Bone marrow aspirate smear — 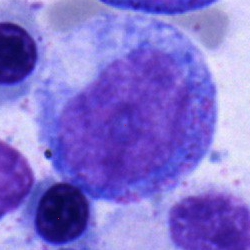A progranulocyte.